Bone marrow aspirate smear · May-Grünwald-Giemsa/Pappenheim stain · cropped around one cell
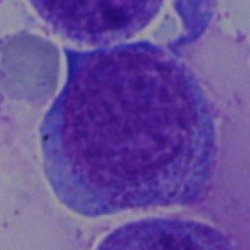 Classification: progranulocyte.